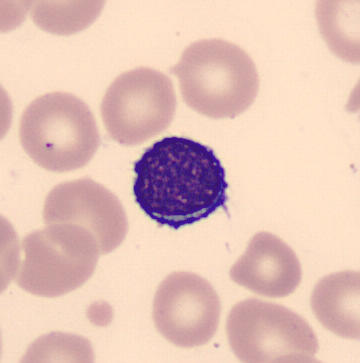 Q: What is this?
A: This is a lymphocyte.

Image: Peripheral blood smear · 360 by 363 pixels.